Bone marrow smear.
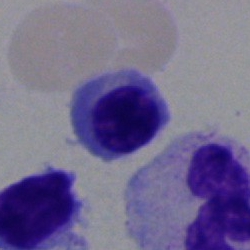
Q: Which cell type is shown here?
A: Nucleated red cell.